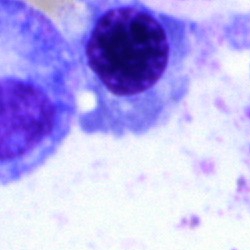
Q: What type of cell is this?
A: It is a nucleated red blood cell.